May-Grünwald-Giemsa/Pappenheim stain · bone marrow aspirate smear.
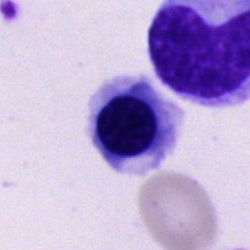

Classification = nucleated red cell.